Bone marrow aspirate smear; May-Grünwald-Giemsa/Pappenheim stain — 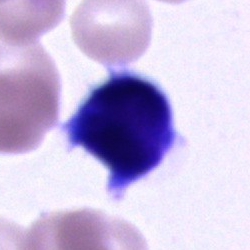
Q: What is the morphological classification of this cell?
A: This is a blast cell.